Bone marrow smear · brightfield microscopy, 40× oil immersion:
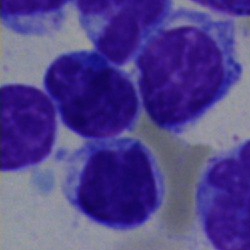 Q: What cell is this?
A: A lymphocyte.